Peripheral blood smear; cropped around one cell
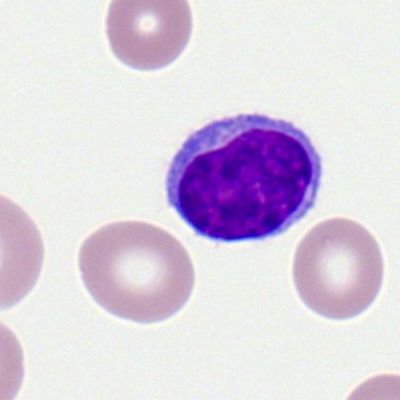

Showing a lymphocyte.